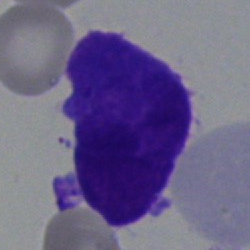

The cell shown is a blast.